Cell of interest centered in the field. Bone marrow aspirate smear. 250 by 250 pixels.
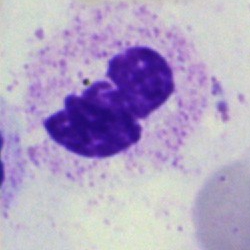 Impression — neutrophil (segmented).